Image size 250×250. Bone marrow smear — 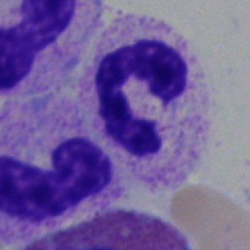

Morphology → polymorphonuclear neutrophil.